Bone marrow smear; image size 250×250; single-cell crop
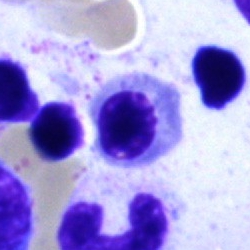Morphology consistent with a nucleated red cell.